Bone marrow smear; 40× oil immersion
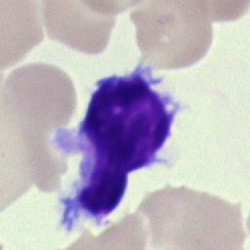 Morphology — lymphocyte.